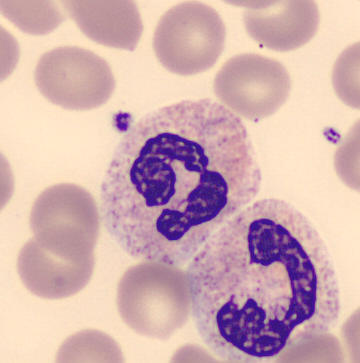
Image: Peripheral blood smear. Morphology consistent with a polymorphonuclear neutrophil.